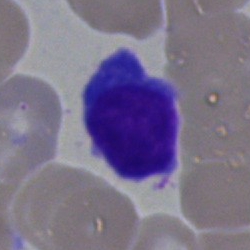A plasma cell.